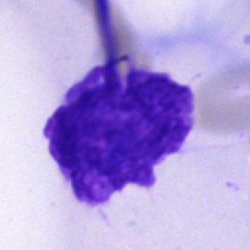Impression → artifact.